Bone marrow aspirate smear:
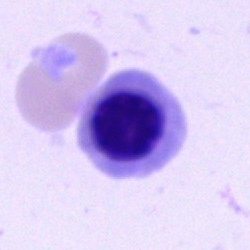Q: Which cell type is shown here?
A: This is an erythroblast.